Bone marrow aspirate smear
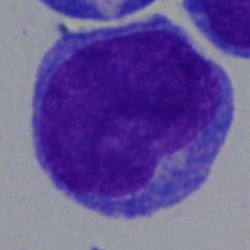

The cell type is blast.